Bone marrow aspirate smear; brightfield, 40× oil-immersion objective; 250 by 250 pixels — 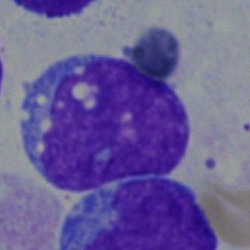

The cell type is blast.